Bone marrow aspirate smear.
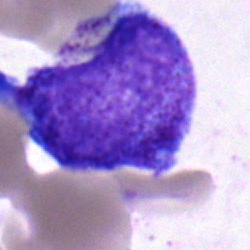

Morphology — blast.